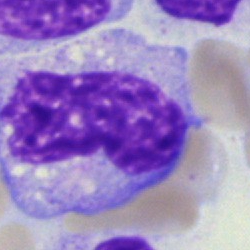

This is a monocyte.